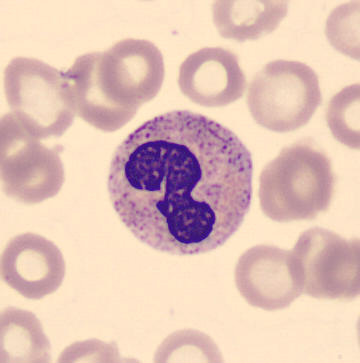

Preparation: Peripheral blood smear. 360×363.

Q: What is shown here?
A: A band-form neutrophil.